Field centered on one cell; bone marrow aspirate smear
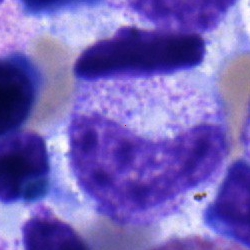

Q: Identify the cell.
A: It is a metamyelocyte.